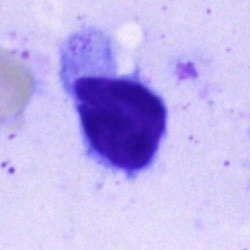
Cell at the center identified as a lymphocyte.